Bone marrow aspirate smear
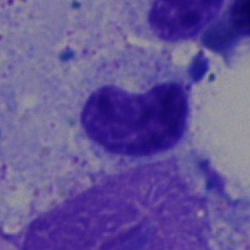Q: What type of cell is this?
A: It is a band-form neutrophil.